Bone marrow aspirate smear · MGG-stained · 40× objective, oil immersion: 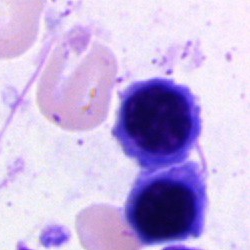

The cell shown is a normoblast.